Bone marrow aspirate smear; MGG-stained; 40× objective, oil immersion.
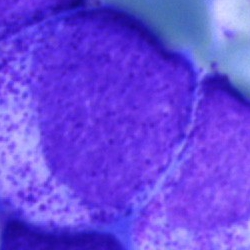Q: What type of cell is this?
A: It is a promyelocyte.